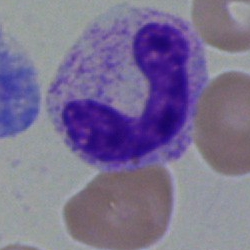 The cell is band-form neutrophil.